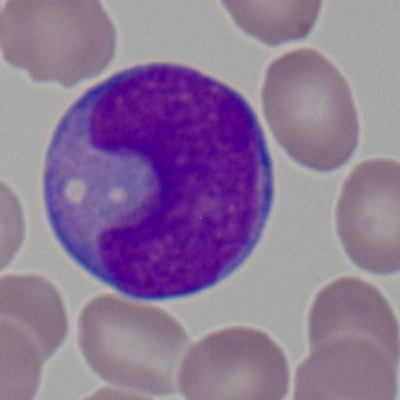 This is a myeloid blast.